Bone marrow smear
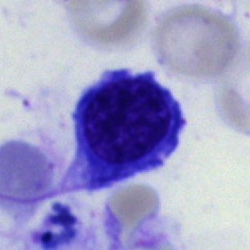
Q: What is shown here?
A: Nucleated red cell.